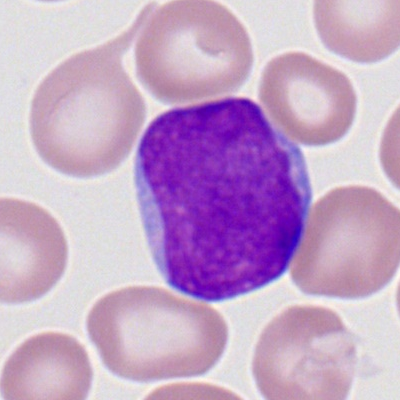

Classification = myeloblast.